Bone marrow aspirate smear.
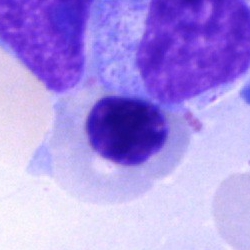 The cell type is nucleated red blood cell.